CellaVision DM96 · peripheral blood film
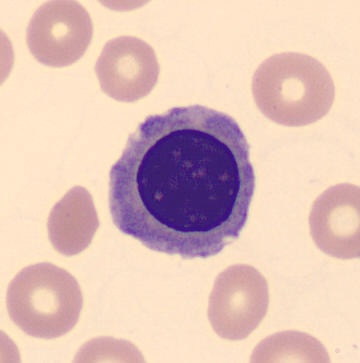Specimen: peripheral blood smear.
Cell type: nucleated red blood cell.
Lineage: erythroid.